Bone marrow aspirate smear; 40× objective, oil immersion; image size 250×250 — 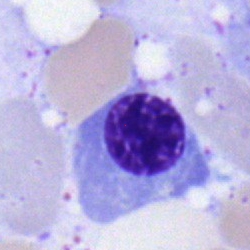Specimen: bone marrow aspirate smear.
Morphological class: erythroblast.
Lineage: erythroid.